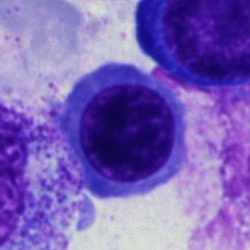 Specimen: bone marrow aspirate smear.
Morphological class: nucleated red blood cell.
Lineage: erythroid.